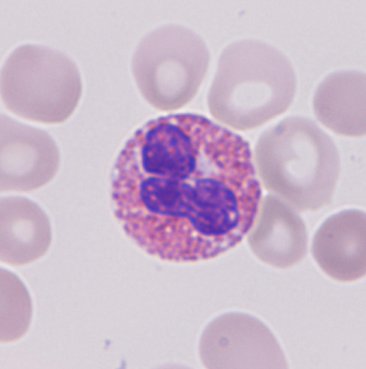Q: Which cell type is shown here?
A: Eosinophil. Peripheral blood film · single-cell crop.